Peripheral blood smear:
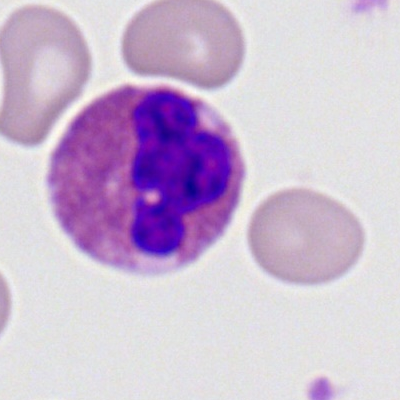 Q: What is shown here?
A: It is an eosinophilic granulocyte.